Bone marrow smear: 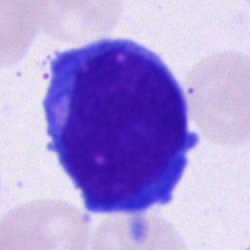

Impression — blast cell.